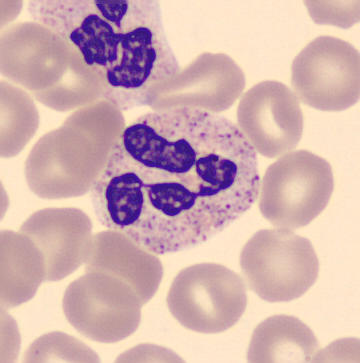 Classification — neutrophil (segmented).

Image: Cell of interest centered in the field · peripheral blood film.